Image size 250×250 · bone marrow aspirate smear · brightfield microscopy, 40× oil immersion
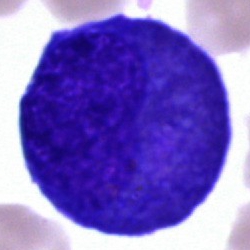 Morphology — progranulocyte.